Field centered on one cell · bone marrow aspirate smear — 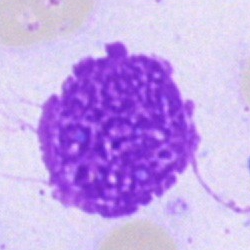
Q: What is shown here?
A: Artifact.